Peripheral blood film.
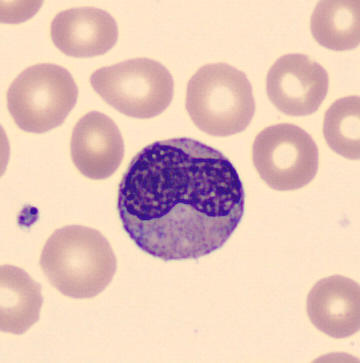 A metamyelocyte.